Bone marrow smear — 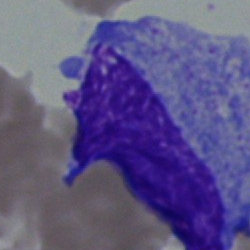

Q: What is shown here?
A: Progranulocyte.